Bone marrow aspirate smear — 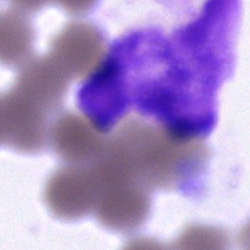

Q: What is shown here?
A: It is an artefact.